Bone marrow smear. 250×250
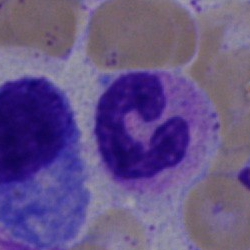 This is a segmented neutrophil.